Bone marrow aspirate smear; MGG-stained: 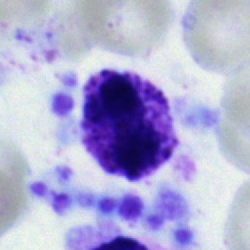
Cell at the center identified as a basophilic granulocyte.